Bone marrow smear · May-Grünwald-Giemsa/Pappenheim stain:
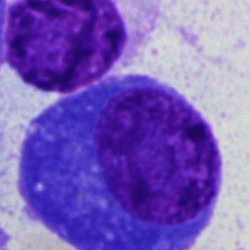 Q: What type of cell is this?
A: A plasma cell.